250×250. Cropped around one cell. Bone marrow smear.
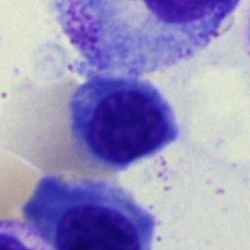
This is an erythroblast.